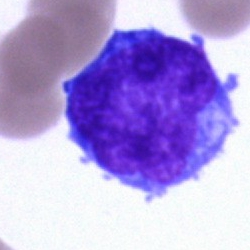 Single-cell crop from a bone marrow smear: blast.